Bone marrow smear
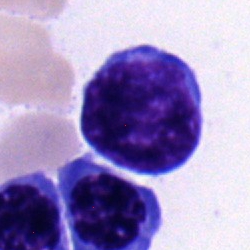A blast.